Bone marrow smear: 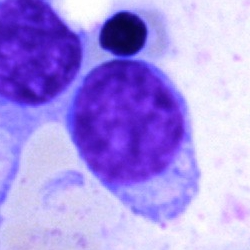
The cell shown is a lymphocyte.